Bone marrow smear. 40× objective, oil immersion.
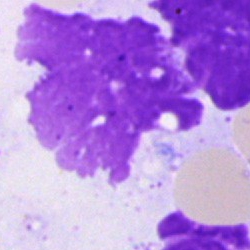
Morphological class = artefact.